Bone marrow aspirate smear · 250 by 250 pixels.
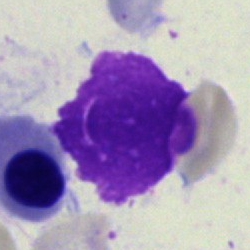

Cell = artifact.